Bone marrow smear.
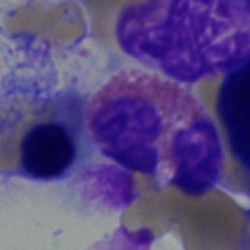

Eosinophilic granulocyte.